Bone marrow aspirate smear.
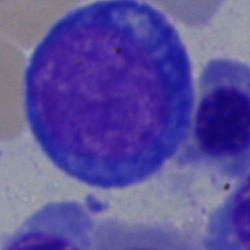

Showing a pronormoblast.